Bone marrow aspirate smear
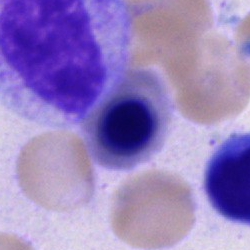

Q: Which cell type is shown here?
A: It is a nucleated red blood cell.